250×250 px · bone marrow aspirate smear · Pappenheim-stained:
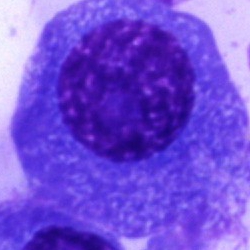

Q: What cell is this?
A: This is a plasmacyte.